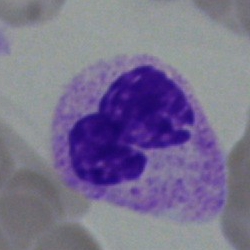Classification: polymorphonuclear neutrophil.